Bone marrow smear.
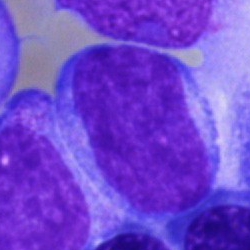 Cell at the center identified as a blast.